Brightfield microscopy, 40× oil immersion. Single-cell crop. Bone marrow aspirate smear.
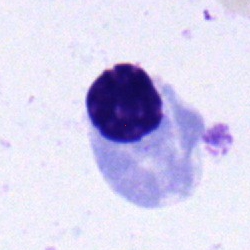 Morphological class — normoblast.